Bone marrow aspirate smear: 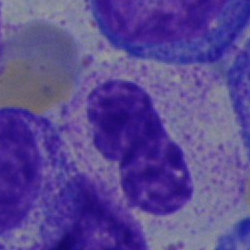

A stab cell.